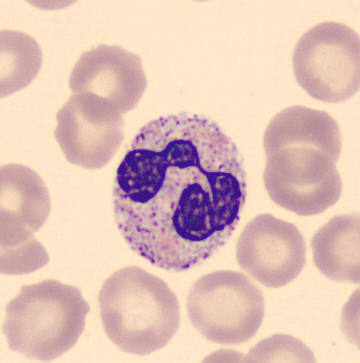Q: Which cell type is shown here?
A: It is a neutrophil (segmented).

Acquisition: Peripheral blood film.